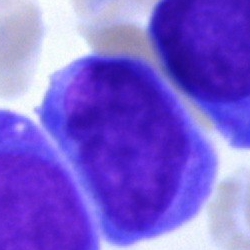
The classification is blast.